Bone marrow smear: 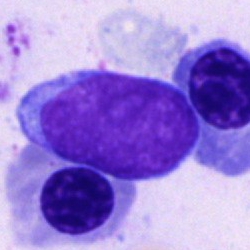 Q: What is the morphological classification of this cell?
A: It is a blast.